250×250 · bone marrow smear · 40× oil immersion:
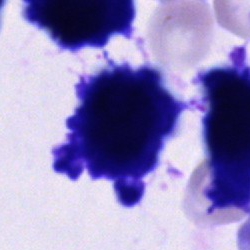 Specimen: bone marrow aspirate smear.
Classification: unidentifiable cell.